Bone marrow smear — 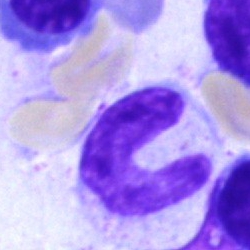
Impression — neutrophil (band).